Bone marrow smear.
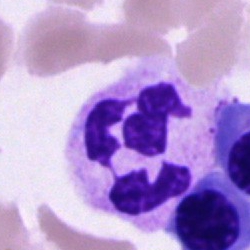The morphological class is neutrophil (segmented).